Bone marrow aspirate smear · 250×250 px · May-Grünwald-Giemsa/Pappenheim stain: 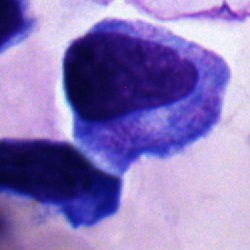

Showing a progranulocyte.